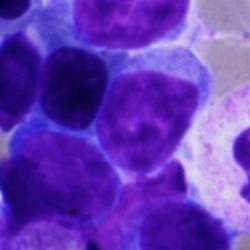 Impression — lymphocyte.